MGG-stained; bone marrow smear:
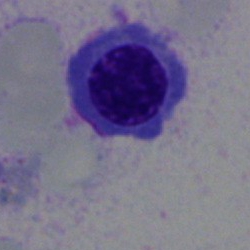This is a nucleated red cell.